Bone marrow aspirate smear.
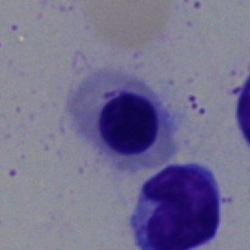
Cell type: erythroblast.